40× oil immersion; bone marrow smear — 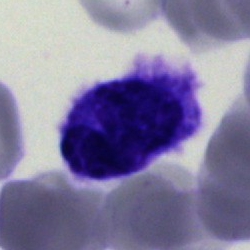
Unidentifiable cell.